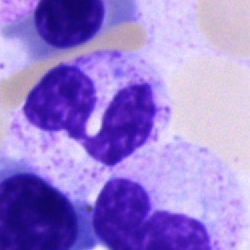Morphological class — segmented neutrophil.